Bone marrow smear: 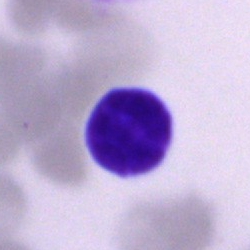
{"cell_type": "lymphocyte"}